Bone marrow smear — 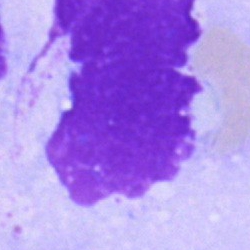 This is an artefact.